Bone marrow smear — 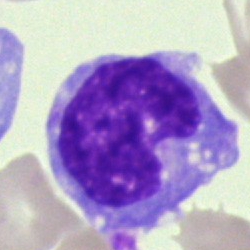
Q: What is shown here?
A: Monocyte.